Bone marrow aspirate smear.
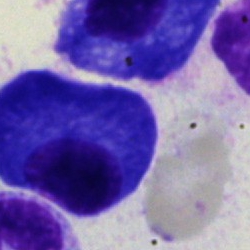
A plasma cell.